Bone marrow smear; MGG-stained — 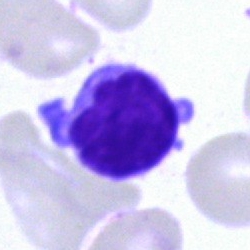 Specimen: bone marrow aspirate smear.
Morphological class: lymphocyte.
Lineage: lymphoid.